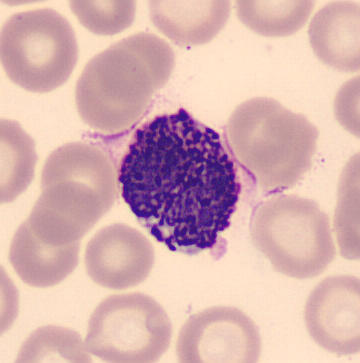 Morphology — basophilic granulocyte.
Peripheral blood film.